Cropped around one cell · 40× oil immersion · bone marrow aspirate smear — 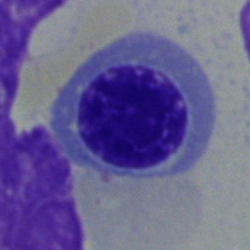

The cell shown is a normoblast.